Bone marrow aspirate smear: 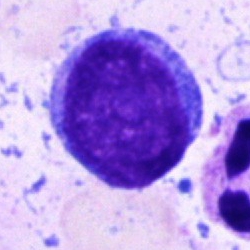
The classification is blast.